Bone marrow smear
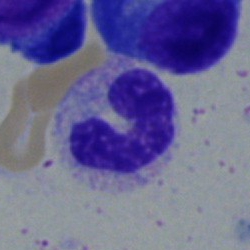 Cell type: stab cell.